MGG-stained · bone marrow smear:
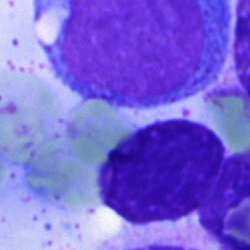 Cell = artefact.